Bone marrow aspirate smear.
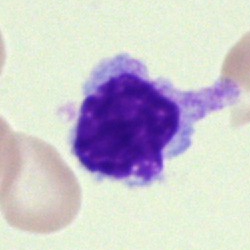 Lymphocyte.